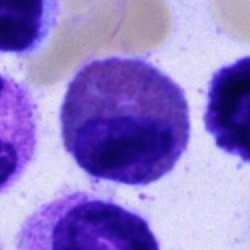 {"cell_type": "eosinophil"}